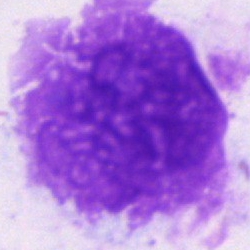 Bone marrow smear showing an artifact.